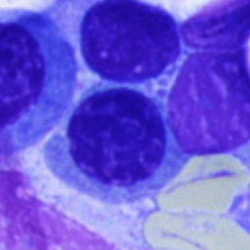Classification = erythroblast.